Bone marrow smear · image size 250×250 · Pappenheim-stained: 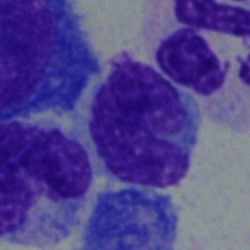 Morphology consistent with a monocyte.